250×250; bone marrow aspirate smear:
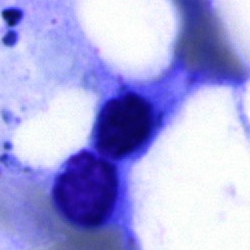
The cell shown is an artefact.